May-Grünwald-Giemsa stain. Bone marrow aspirate smear. Brightfield, 40× oil-immersion objective:
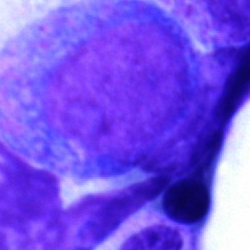{"cell_type": "promyelocyte", "lineage": "myeloid"}